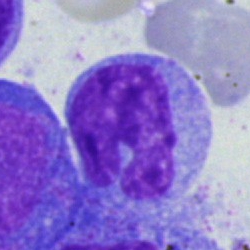Morphological class = lymphocyte.